Bone marrow smear.
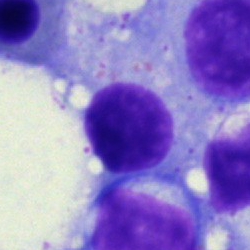 This is an artefact.